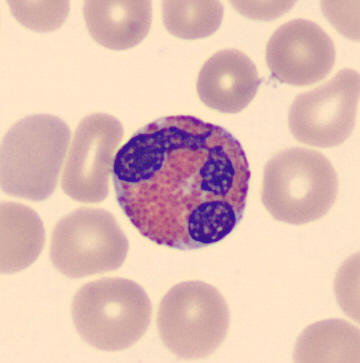 Cell type = eosinophil. Peripheral blood smear.